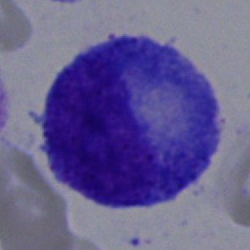

This is a promyelocyte.